Peripheral blood film. Cell of interest centered in the field
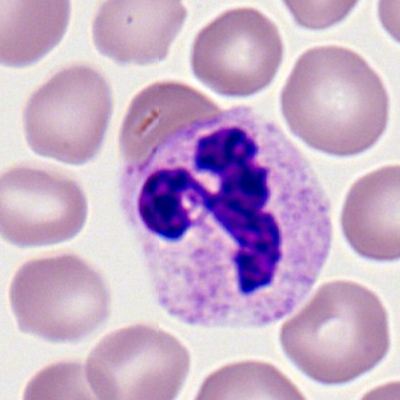
Morphological class = polymorphonuclear neutrophil.